Bone marrow smear
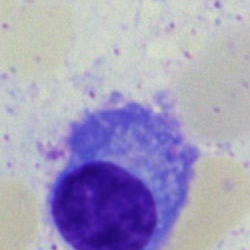Cell = plasmacyte.